May-Grünwald-Giemsa stain · bone marrow smear · brightfield microscopy, 40× oil immersion:
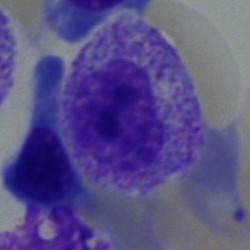
Morphology consistent with a myelocyte.